Bone marrow aspirate smear — 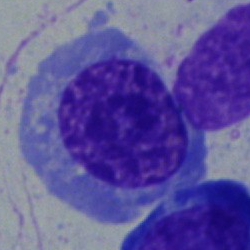
Cell — nucleated red blood cell.